Bone marrow aspirate smear · 250 by 250 pixels
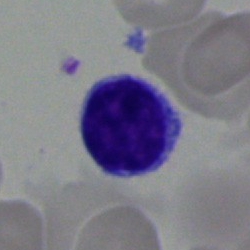
Lymphocyte.